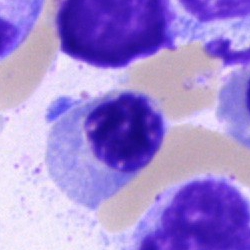

Specimen: bone marrow aspirate smear.
Cell type: nucleated red cell.
Lineage: erythroid.